Pappenheim-stained; bone marrow smear: 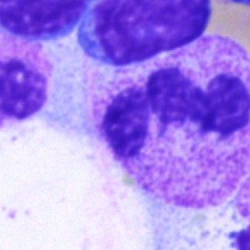 Segmented neutrophil.